Single-cell crop; bone marrow aspirate smear; MGG-stained — 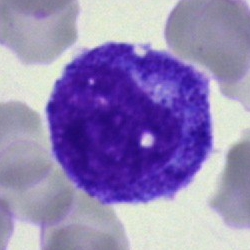Classification — progranulocyte.